Bone marrow aspirate smear: 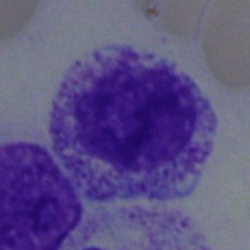
The cell type is myelocyte.